Bone marrow aspirate smear; 250×250 px: 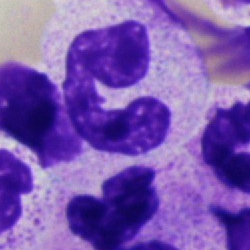Impression — neutrophil (segmented).